Bone marrow smear:
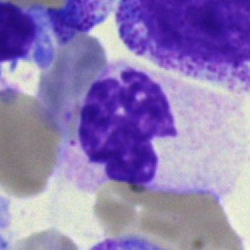
Q: Identify the cell.
A: A neutrophil (segmented).